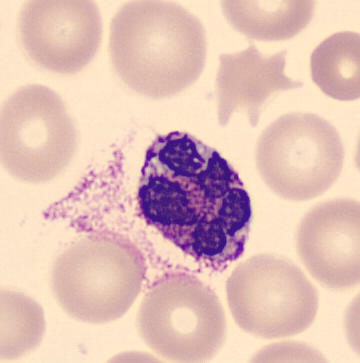 Image: Peripheral blood smear; imaged on a CellaVision DM96 analyser.
Impression — basophilic granulocyte.